MGG-stained. Bone marrow aspirate smear — 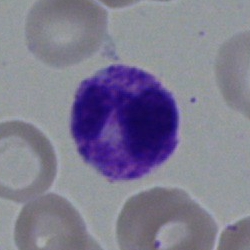Cell — neutrophil (segmented).